40× oil immersion. Bone marrow aspirate smear. Pappenheim-stained.
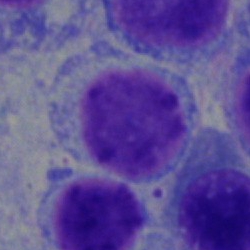Cell type: lymphocyte.